May-Grünwald-Giemsa/Pappenheim stain · bone marrow aspirate smear:
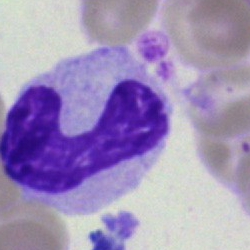{"cell_type": "stab cell", "lineage": "myeloid"}